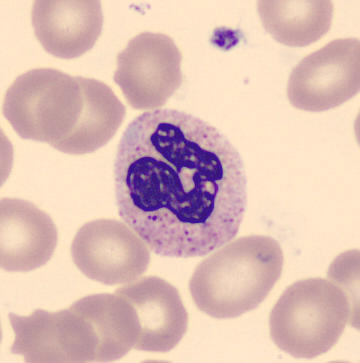
Identified as a polymorphonuclear neutrophil. Acquisition: Peripheral blood smear. Field centered on one cell. May-Grünwald-Giemsa-stained.